Bone marrow smear
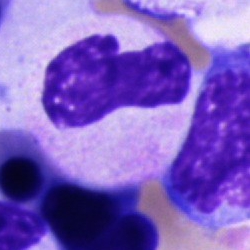 Morphology consistent with an unidentifiable cell.